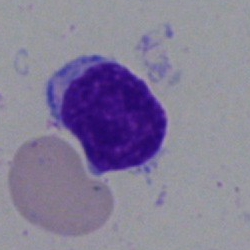Q: What is shown here?
A: A lymphocyte.